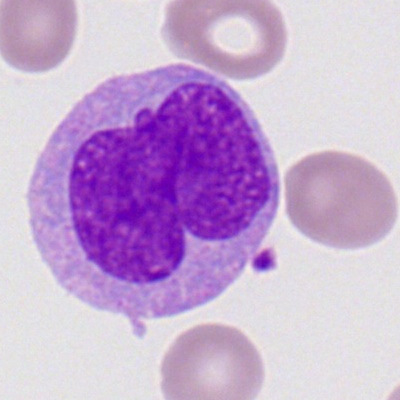Morphology consistent with a monocyte.